Bone marrow smear:
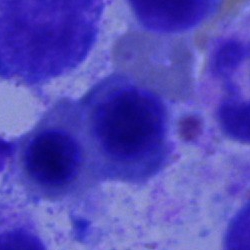The cell is erythroblast.